Cropped around one cell; bone marrow smear — 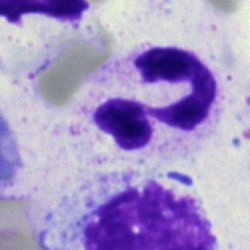

Impression → neutrophil (segmented).